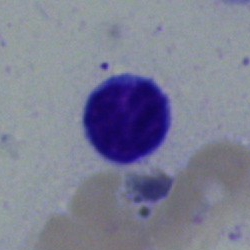 Q: What is the morphological classification of this cell?
A: A lymphocyte.